Image size 250×250 · bone marrow aspirate smear · May-Grünwald-Giemsa stain: 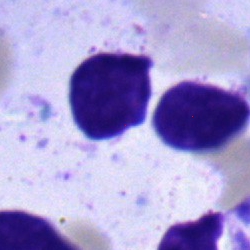 A lymphocyte.